400 by 400 pixels · peripheral blood smear · 100× oil immersion, 14.14 px/µm
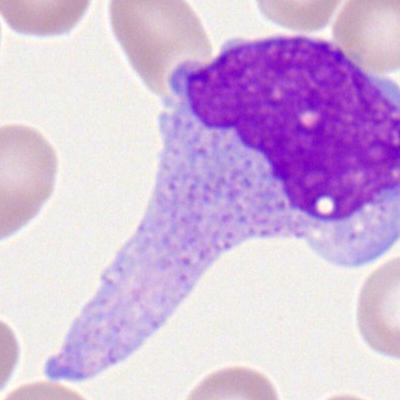

Impression → monocyte.